Bone marrow aspirate smear:
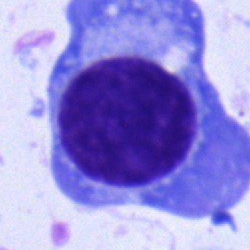
This is a plasmacyte.